May-Grünwald-Giemsa/Pappenheim stain; 40× objective, oil immersion; bone marrow aspirate smear
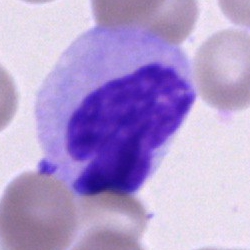Morphology consistent with an unidentifiable cell.